Bone marrow smear
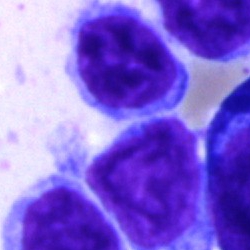Cell at the center identified as a lymphocyte.